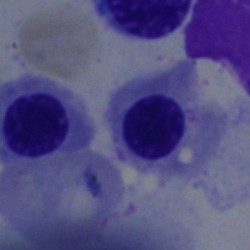Morphology — nucleated red cell.